Bone marrow aspirate smear · field centered on one cell: 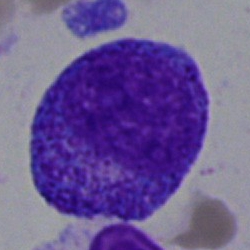

Morphology consistent with a progranulocyte.